Bone marrow smear: 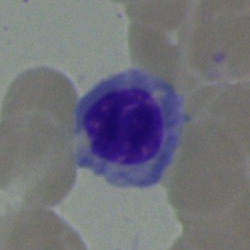
Cell type: nucleated red blood cell.